Bone marrow smear:
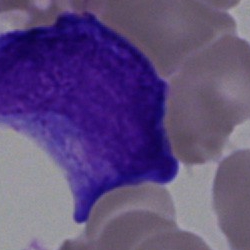
Q: What is the morphological classification of this cell?
A: Promyelocyte.